Bone marrow aspirate smear:
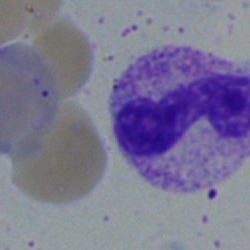 {"cell_type": "band-form neutrophil"}